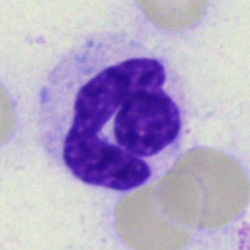Specimen: bone marrow smear.
Morphological class: neutrophil (segmented).